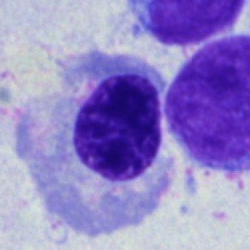

Cell type: nucleated red blood cell.